Brightfield microscopy, 40× oil immersion. Bone marrow smear. MGG-stained: 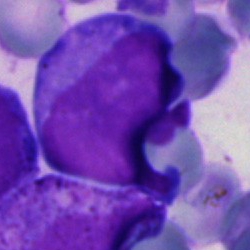
Morphology consistent with a progranulocyte.